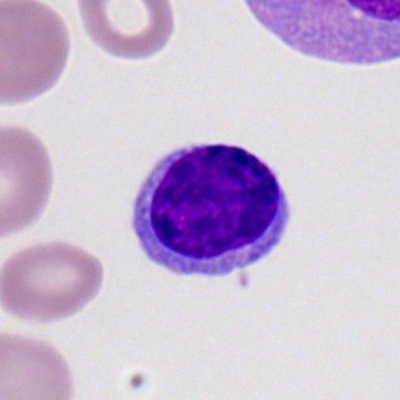
Morphological class: typical lymphocyte.